Bone marrow aspirate smear:
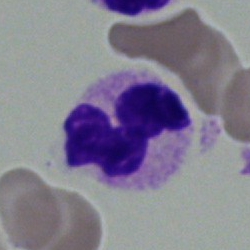Q: What is the morphological classification of this cell?
A: A polymorphonuclear neutrophil.